Bone marrow aspirate smear · 250×250 — 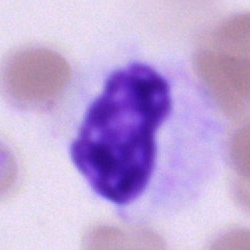
Specimen: bone marrow smear.
Classification: blast.